Bone marrow aspirate smear:
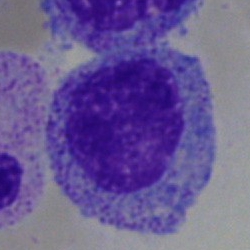 Morphology consistent with a promyelocyte.